May-Grünwald-Giemsa/Pappenheim stain; bone marrow smear; field centered on one cell — 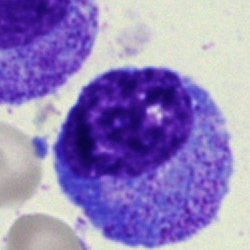

Cell at the center identified as a promyelocyte.